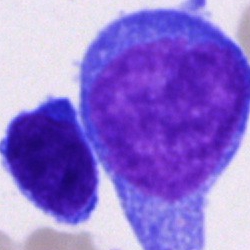
Morphological class = blast cell.